Pappenheim-stained · bone marrow smear · 250 by 250 pixels: 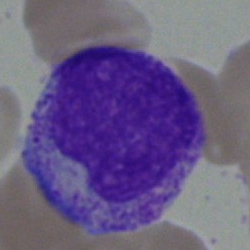

Impression — myelocyte.